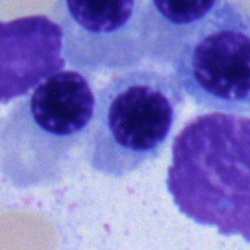

Specimen: bone marrow smear.
Morphological class: nucleated red cell.
Lineage: erythroid.